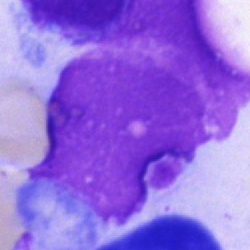

The cell shown is an artifact.